Peripheral blood film
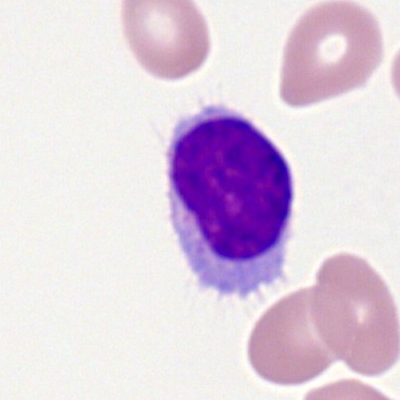 {"cell_type": "typical lymphocyte", "lineage": "lymphoid"}